Bone marrow smear: 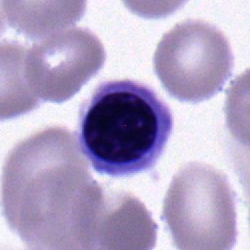 The cell type is nucleated red blood cell.